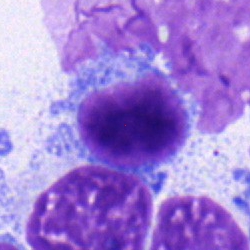 Showing a lymphocyte.